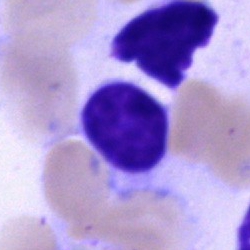
Cell at the center identified as a lymphocyte.